Bone marrow smear; 250×250 px; 40× oil immersion: 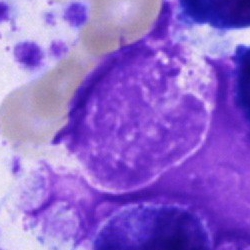
The cell shown is an artifact.